Romanowsky-stained; peripheral blood film:
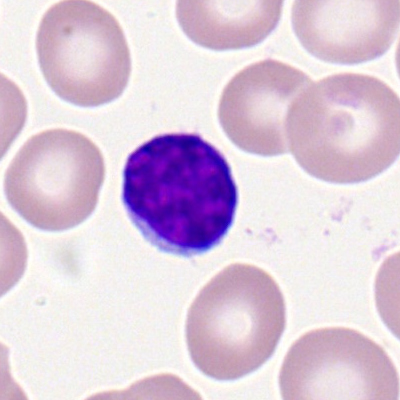 Cell type — lymphocyte.